40× objective, oil immersion. Bone marrow smear. May-Grünwald-Giemsa/Pappenheim stain
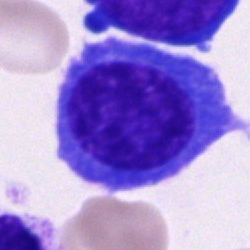

Showing a plasmacyte.